Bone marrow smear · May-Grünwald-Giemsa stain · 40× objective, oil immersion:
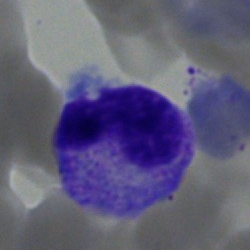
Morphology → neutrophil (band).